Bone marrow aspirate smear. May-Grünwald-Giemsa/Pappenheim stain. Single-cell crop — 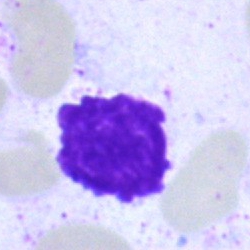The cell is artefact.